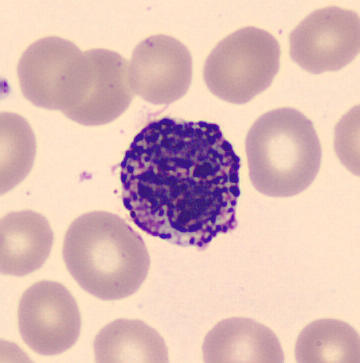 Morphological class: basophilic granulocyte.